Cropped around one cell. Bone marrow smear: 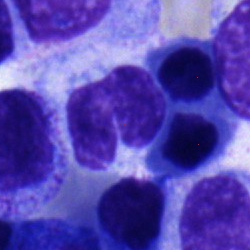 {"cell_type": "stab cell", "lineage": "myeloid"}